Bone marrow aspirate smear.
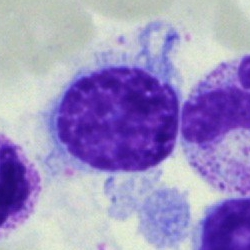

Hairy cell.